Bone marrow aspirate smear
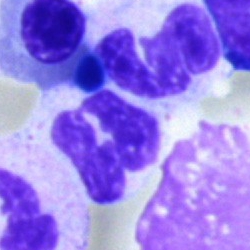

Q: What cell is this?
A: Polymorphonuclear neutrophil.